Image size 250×250. Bone marrow smear
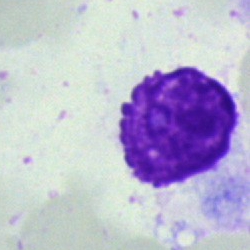Showing an artifact.